Bone marrow smear — 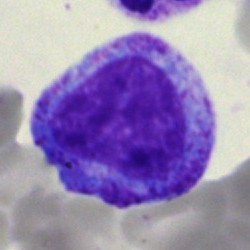 Classification = progranulocyte.